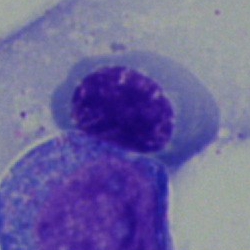
Impression — erythroblast.